May-Grünwald-Giemsa stain. Bone marrow smear
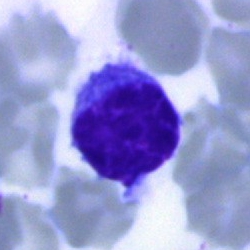
{"cell_type": "lymphocyte", "lineage": "lymphoid"}